Bone marrow aspirate smear; single-cell crop
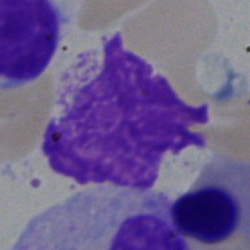

Morphology consistent with an artefact.